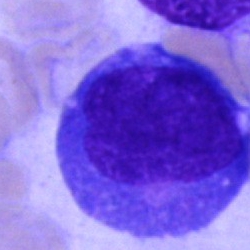 Q: What is the morphological classification of this cell?
A: Blast.